Bone marrow smear — 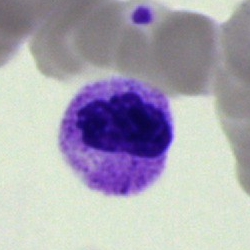

{"cell_type": "polymorphonuclear neutrophil", "lineage": "myeloid"}